40× objective, oil immersion · bone marrow aspirate smear · single-cell crop.
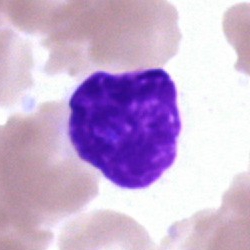
The cell shown is an artifact.